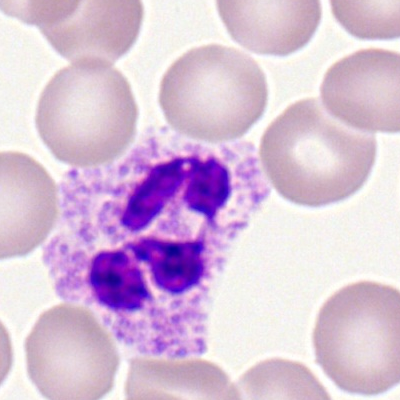

Q: What is the morphological classification of this cell?
A: This is a segmented neutrophil.